Bone marrow smear.
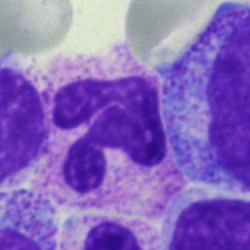 Impression — segmented neutrophil.